40× objective, oil immersion; bone marrow aspirate smear
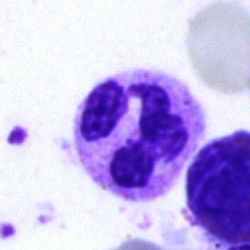Specimen: bone marrow aspirate smear.
Cell: neutrophil (segmented).